Bone marrow smear · cell of interest centered in the field
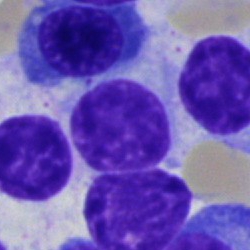
Q: What is shown here?
A: It is an artifact.